Romanowsky stain. Cropped around one cell. Peripheral blood smear: 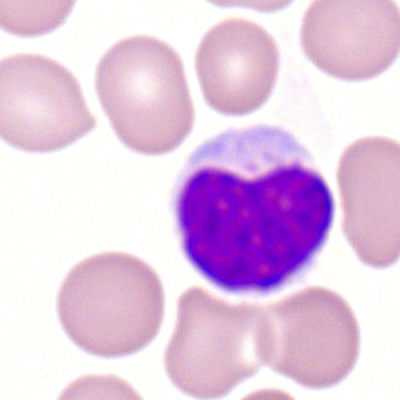Lymphocyte.